Brightfield microscopy, 40× oil immersion. Bone marrow aspirate smear — 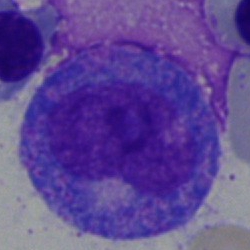The classification is progranulocyte.